Bone marrow smear · cell of interest centered in the field:
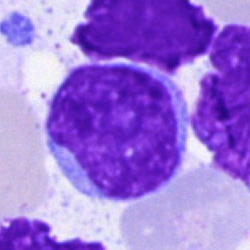 Specimen: bone marrow aspirate smear.
Morphological class: blast cell.